Cell of interest centered in the field; bone marrow aspirate smear — 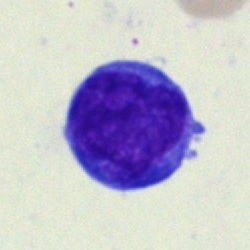 Specimen: bone marrow smear.
Cell: lymphocyte.
Lineage: lymphoid.